Cropped around one cell. Bone marrow smear.
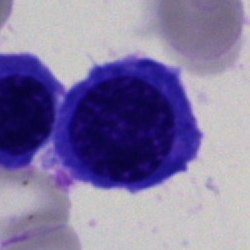
Q: Which cell type is shown here?
A: This is a nucleated red blood cell.